Field centered on one cell · bone marrow aspirate smear — 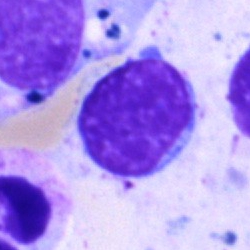
Morphology consistent with a lymphocyte.